Bone marrow smear: 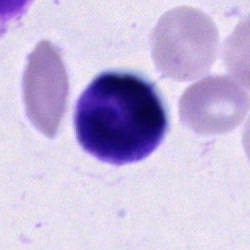

Specimen: bone marrow aspirate smear.
Morphological class: unidentifiable cell.